Image size 400×400. Peripheral blood smear. Cropped around one cell: 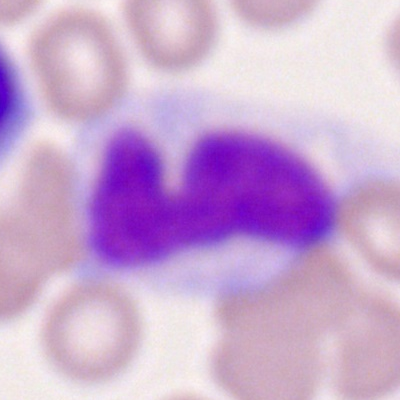

Q: What cell is this?
A: This is a monocyte.